Bone marrow aspirate smear:
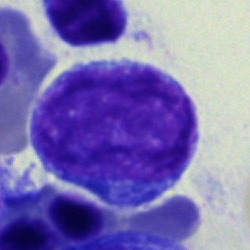
Q: What is shown here?
A: Pronormoblast.